Bone marrow aspirate smear — 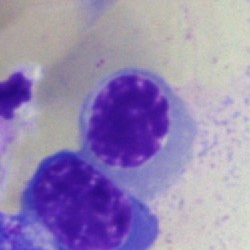
Morphology consistent with a nucleated red blood cell.